Field centered on one cell; bone marrow aspirate smear
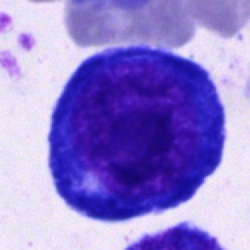Cell: pronormoblast.